Bone marrow aspirate smear.
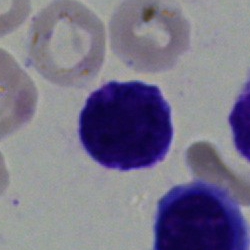Q: Identify the cell.
A: A lymphocyte.